Bone marrow aspirate smear: 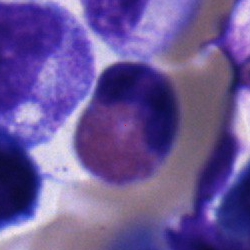
Specimen: bone marrow smear.
Morphological class: eosinophil.
Lineage: myeloid.